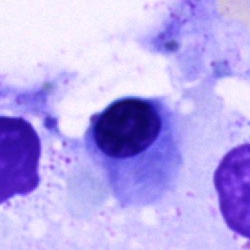 {"cell_type": "nucleated red blood cell", "lineage": "erythroid"}